Peripheral blood smear
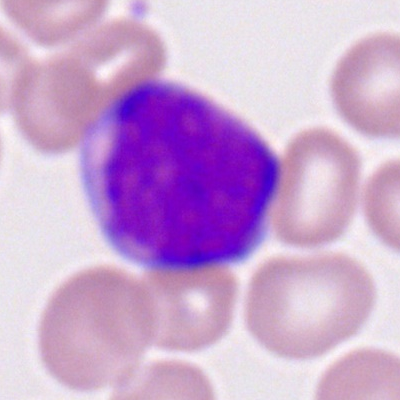
Myeloid blast.